Bone marrow smear · Pappenheim-stained
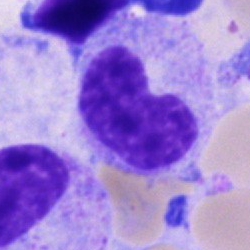

This is a metamyelocyte.